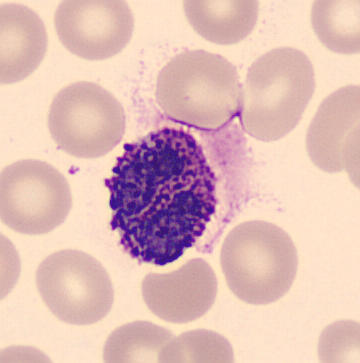Cell type: basophil.